Bone marrow aspirate smear.
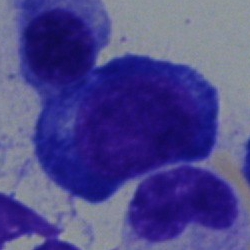Morphology consistent with a pronormoblast.